Bone marrow aspirate smear; 40× objective, oil immersion — 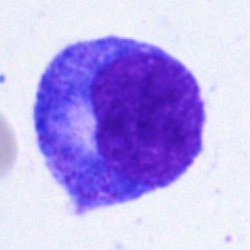Showing a progranulocyte.